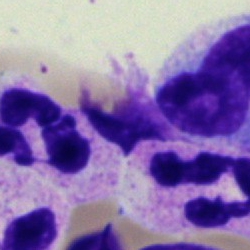Bone marrow smear showing a segmented neutrophil.